Image size 400×400 · peripheral blood film · Romanowsky-stained:
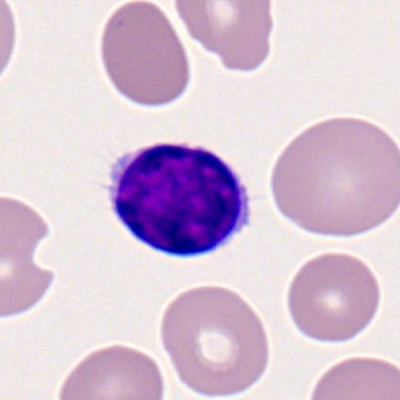Lymphocyte.